Peripheral blood smear: 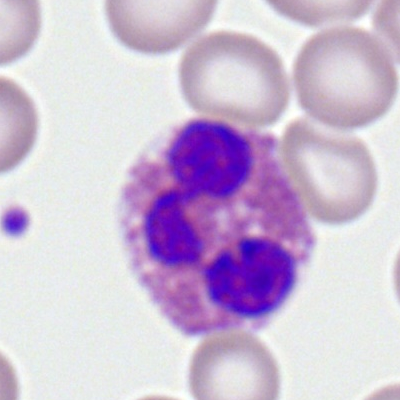

Cell type — eosinophilic granulocyte.